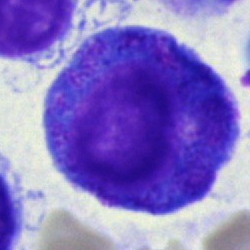

Morphology — promyelocyte.